Bone marrow aspirate smear — 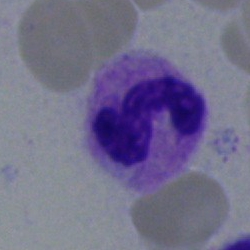 Specimen: bone marrow aspirate smear.
Classification: segmented neutrophil.
Lineage: myeloid.